Bone marrow aspirate smear.
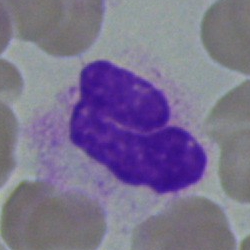 This is a segmented neutrophil.